Bone marrow aspirate smear:
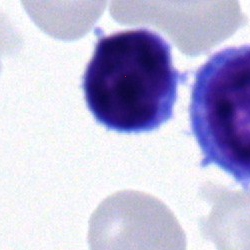 Specimen: bone marrow smear.
Morphological class: lymphocyte.
Lineage: lymphoid.